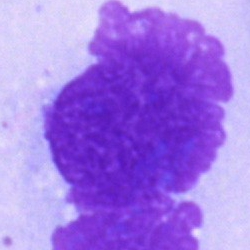
Bone marrow aspirate smear, cell at the center — artefact.